Bone marrow aspirate smear — 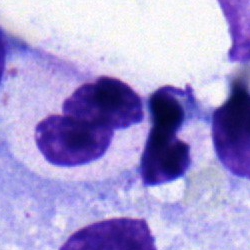 Cell — stab cell.